Bone marrow aspirate smear · cropped around one cell — 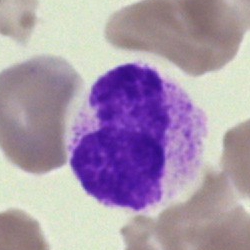 Morphological class: neutrophil (segmented).